Image size 400×400 · peripheral blood film · cropped around one cell.
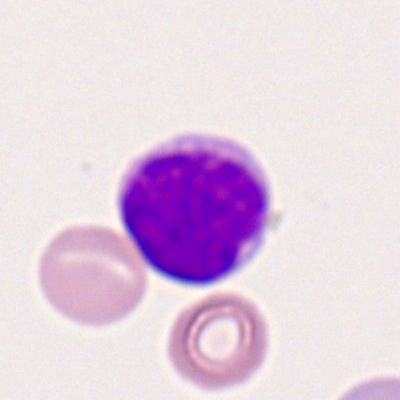

Classification = typical lymphocyte.